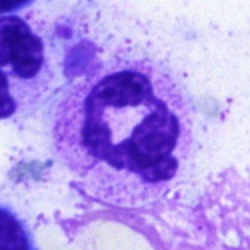Cell = segmented neutrophil.